Image size 250×250. Bone marrow aspirate smear
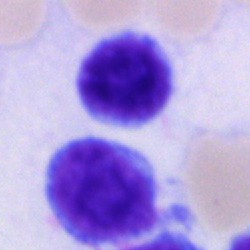 A lymphocyte.